Bone marrow smear · 40× oil immersion
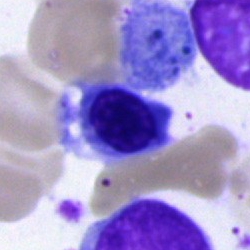 Cell type: nucleated red blood cell.